Romanowsky-type stain · peripheral blood film.
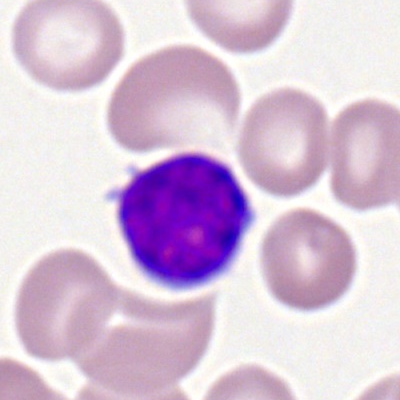

Q: Identify the cell.
A: This is a typical lymphocyte.